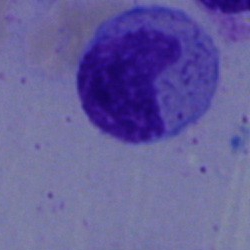 A metamyelocyte.